Bone marrow aspirate smear
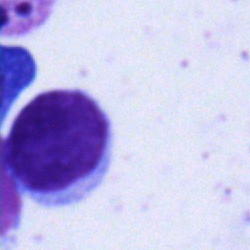Q: Identify the cell.
A: A lymphocyte.